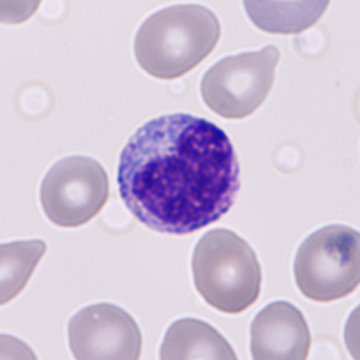Preparation: Peripheral blood film.

The cell shown is an immature granulocyte.